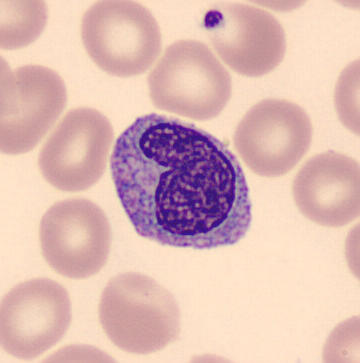
Impression — monocyte.
Peripheral blood smear; cell of interest centered in the field.